Bone marrow smear:
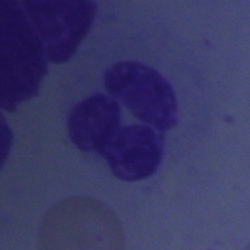Morphology → segmented neutrophil.